40× objective, oil immersion · bone marrow aspirate smear · MGG-stained
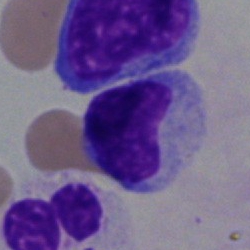 Cell: lymphocyte.